Brightfield, 40× oil-immersion objective. Bone marrow aspirate smear — 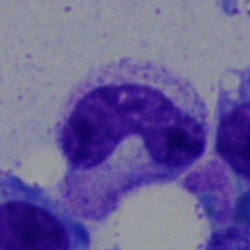

{"cell_type": "stab cell", "lineage": "myeloid"}